Bone marrow smear:
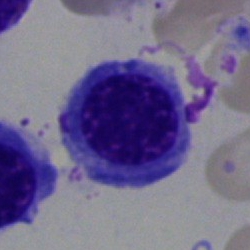A normoblast.